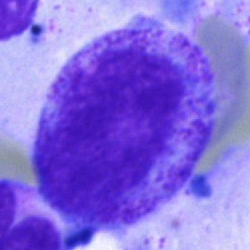Classification — progranulocyte.